Bone marrow smear:
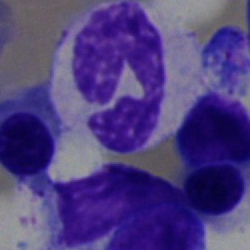

Morphological class = neutrophil (segmented).